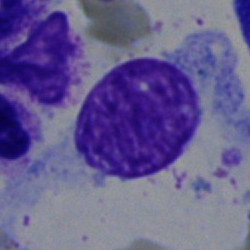

{"cell_type": "artifact"}